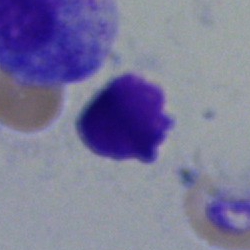
The classification is lymphocyte.